Cell of interest centered in the field · bone marrow smear — 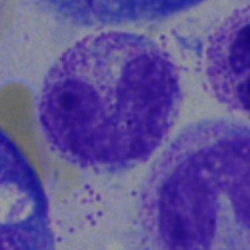 Q: Which cell type is shown here?
A: It is a band neutrophil.